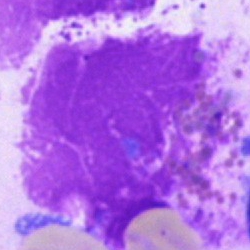

Morphological class = artifact.